Brightfield microscopy, 40× oil immersion. Bone marrow smear
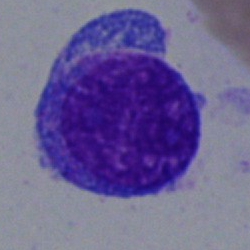
Morphological class: blast.